Single-cell crop. Bone marrow smear. Image size 250×250
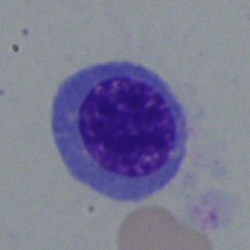

Cell at the center identified as an erythroblast.